Bone marrow aspirate smear. 40× objective, oil immersion — 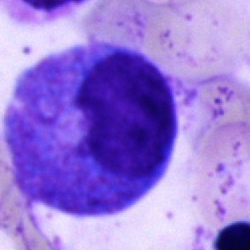Q: Which cell type is shown here?
A: A promyelocyte.